May-Grünwald-Giemsa stain · bone marrow aspirate smear.
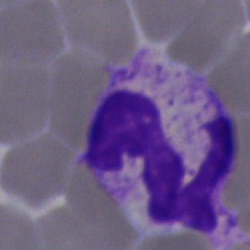

{"cell_type": "segmented neutrophil", "lineage": "myeloid"}